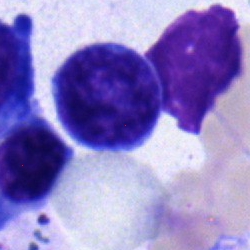Impression — lymphocyte.